Bone marrow aspirate smear:
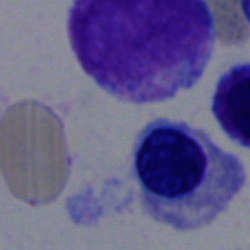Cell type: erythroblast.